Bone marrow aspirate smear — 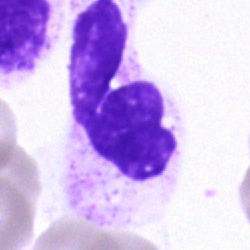

Morphological class — neutrophil (segmented).